Bone marrow smear.
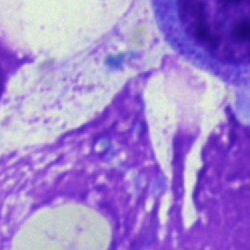Classification: artefact.